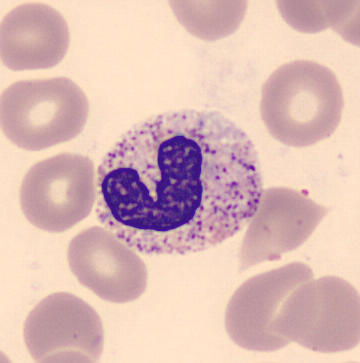

Specimen: peripheral blood smear.
Morphological class: neutrophil (band).
Lineage: myeloid.